Bone marrow smear: 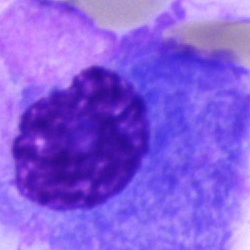Q: What type of cell is this?
A: This is a plasmacyte.